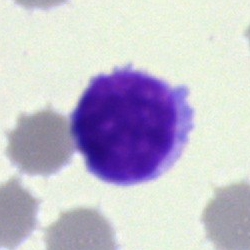
Specimen: bone marrow smear.
Cell: lymphocyte.
Lineage: lymphoid.